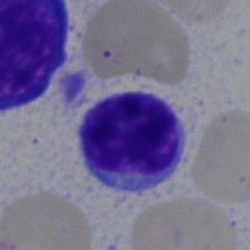Showing a lymphocyte.